40× oil immersion; bone marrow smear.
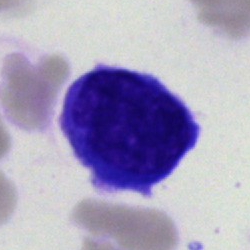Showing a lymphocyte.